Bone marrow smear
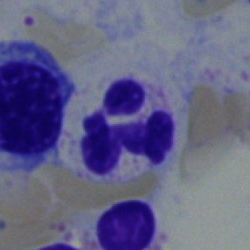 Q: Which cell type is shown here?
A: This is a neutrophil (segmented).